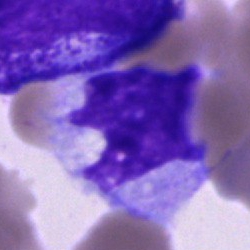
Morphological class: unidentifiable cell.